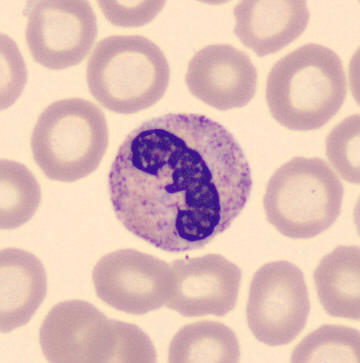Cell type — band neutrophil.